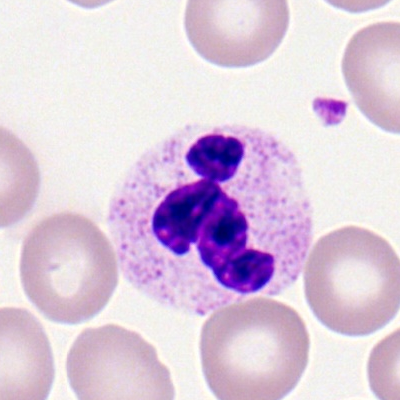

Cell type: polymorphonuclear neutrophil.